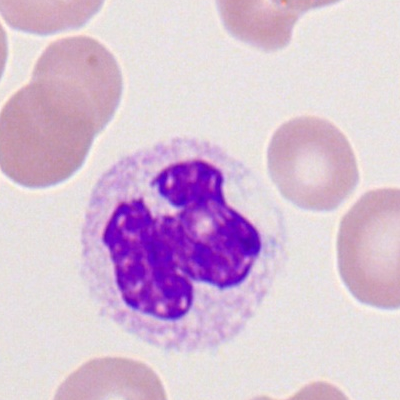
Cell type = segmented neutrophil.